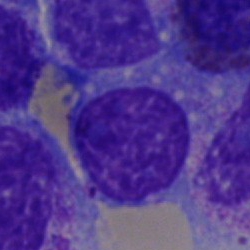
Cell type: blast.